40× objective, oil immersion · 250 by 250 pixels · bone marrow smear — 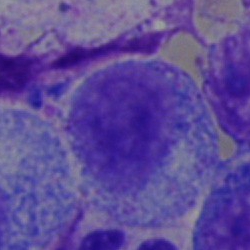
Morphological class: myelocyte.